Peripheral blood smear · M8 digital microscope (Precipoint), 100× oil immersion
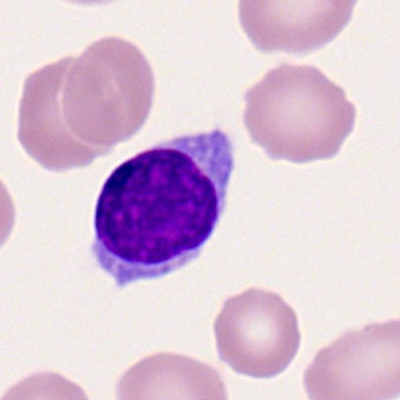 Cell at the center identified as a typical lymphocyte.